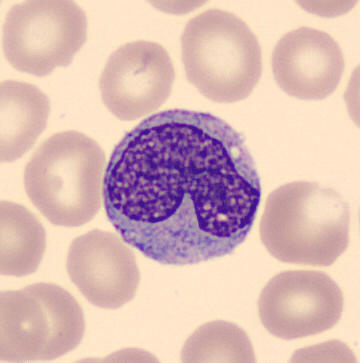Acquisition: Peripheral blood smear.

A monocyte.